Bone marrow aspirate smear — 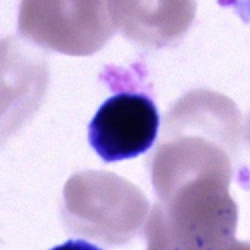

Specimen: bone marrow smear.
Classification: unidentifiable cell.